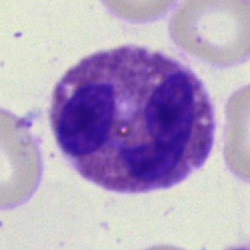
Cell at the center identified as an eosinophil.